Bone marrow aspirate smear.
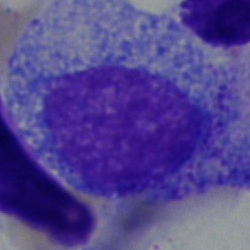

Cell at the center identified as a myelocyte.